Bone marrow smear · cell of interest centered in the field · Pappenheim-stained
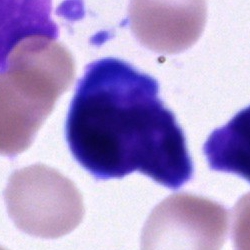 Morphology consistent with an unidentifiable cell.